Bone marrow smear.
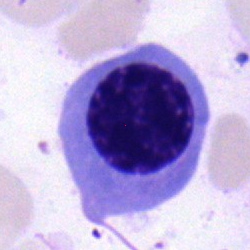 Morphology consistent with a nucleated red blood cell.